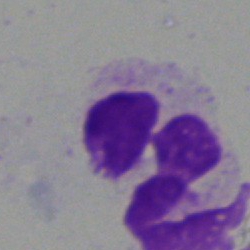
Morphological class: artifact.